Bone marrow aspirate smear.
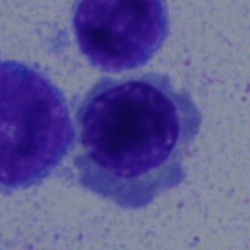 Morphology consistent with a nucleated red cell.